Bone marrow aspirate smear: 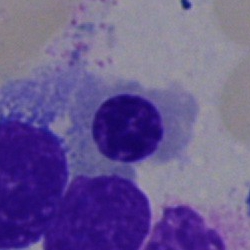Morphological class = erythroblast.